Bone marrow smear:
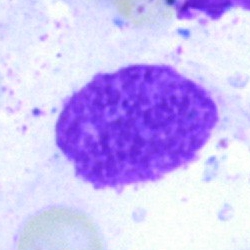The cell shown is an artifact.